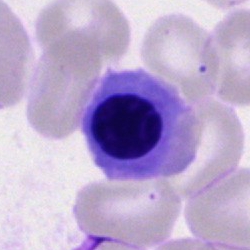 Specimen: bone marrow smear.
Cell: normoblast.